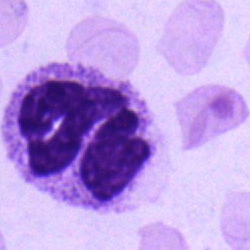
Morphology consistent with a polymorphonuclear neutrophil.